Peripheral blood film. Field centered on one cell. M8 digital microscope (Precipoint), 100× oil immersion:
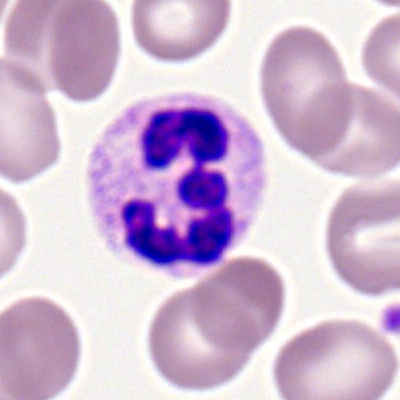
Q: What cell is this?
A: It is a segmented neutrophil.